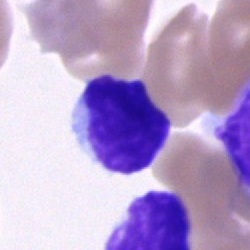

Cell at the center identified as a lymphocyte.